Peripheral blood film:
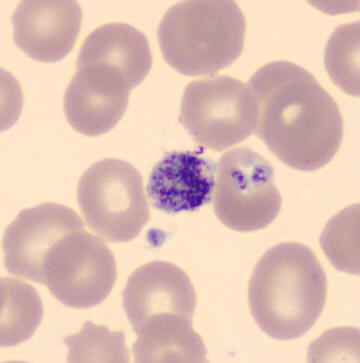
{"cell_type": "platelet"}